Bone marrow smear
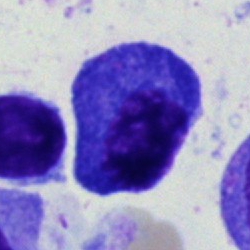
This is a plasma cell.